Bone marrow smear. Pappenheim-stained:
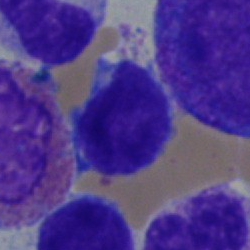

Cell at the center identified as a lymphocyte.